Bone marrow aspirate smear
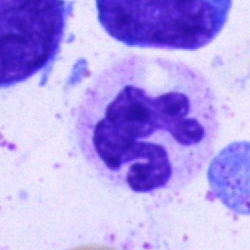

Cell type = polymorphonuclear neutrophil.